250×250 · bone marrow aspirate smear — 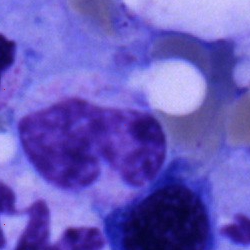Q: What type of cell is this?
A: It is a neutrophil (band).